Peripheral blood smear. 400 by 400 pixels. Romanowsky-stained:
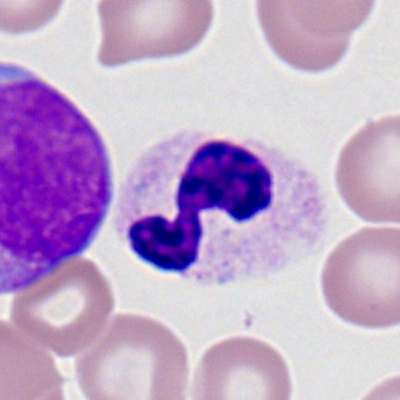Q: What cell is this?
A: Segmented neutrophil.